Bone marrow aspirate smear · Pappenheim-stained · cell of interest centered in the field: 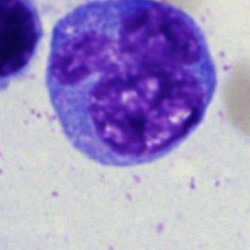 {"cell_type": "stab cell", "lineage": "myeloid"}